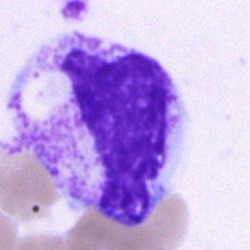

Q: Identify the cell.
A: It is a segmented neutrophil.